Bone marrow smear. Field centered on one cell: 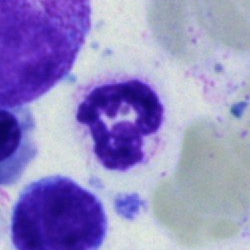

Classification = segmented neutrophil.